Bone marrow smear — 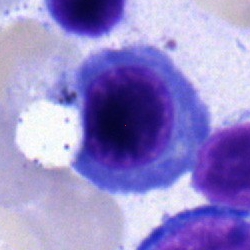 Showing a nucleated red cell.